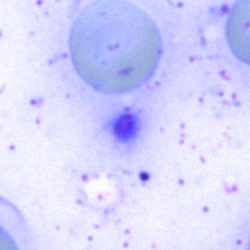{"cell_type": "artifact"}